Image size 250×250; bone marrow smear; brightfield, 40× oil-immersion objective.
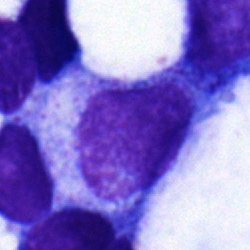
The classification is myelocyte.